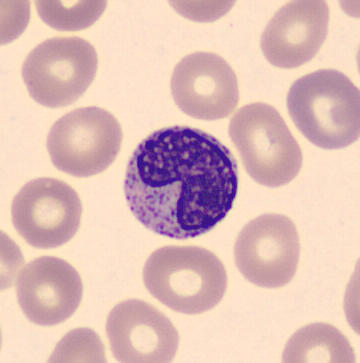

Morphology — metamyelocyte.

Preparation: Cell of interest centered in the field · imaged on a CellaVision DM96 analyser · peripheral blood film.